Bone marrow smear. Single-cell crop
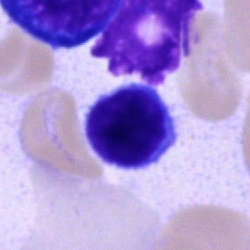{"cell_type": "lymphocyte"}